Bone marrow aspirate smear
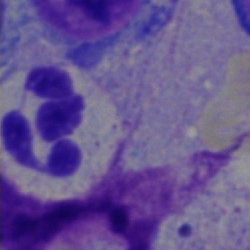Showing a polymorphonuclear neutrophil.